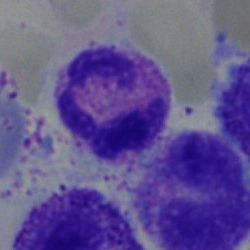Single-cell crop from a bone marrow smear: polymorphonuclear neutrophil.